Bone marrow smear
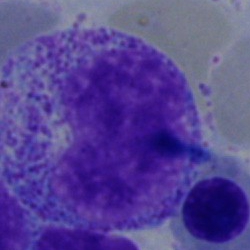
The cell type is promyelocyte.